Peripheral blood smear. Cell of interest centered in the field. 100× objective, oil immersion: 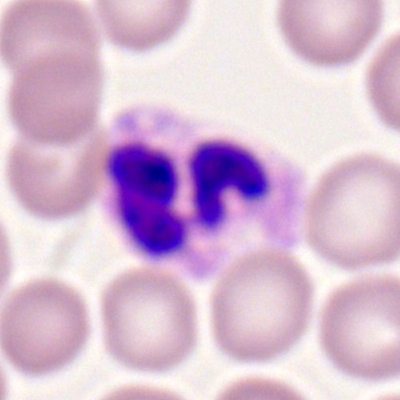Morphology → polymorphonuclear neutrophil.